Peripheral blood film: 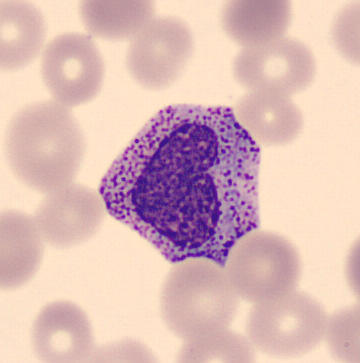

Q: What type of cell is this?
A: It is a metamyelocyte.